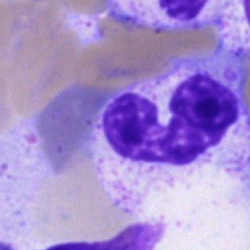

{"cell_type": "polymorphonuclear neutrophil"}